Image size 250×250; bone marrow aspirate smear; Pappenheim-stained:
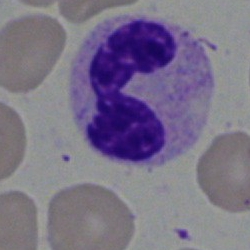Impression — band neutrophil.